Cell of interest centered in the field; bone marrow aspirate smear — 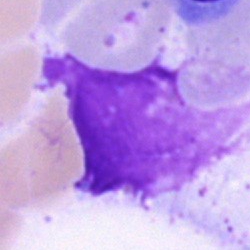 The cell shown is an artifact.